Bone marrow aspirate smear.
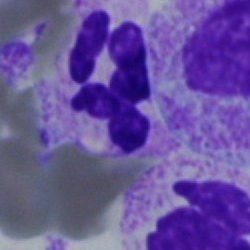 Specimen: bone marrow smear.
Morphological class: neutrophil (segmented).
Lineage: myeloid.